250×250. Bone marrow smear.
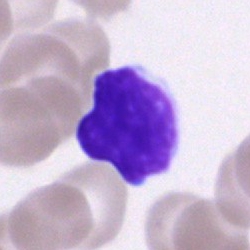 Lymphocyte.